Bone marrow smear. Pappenheim-stained:
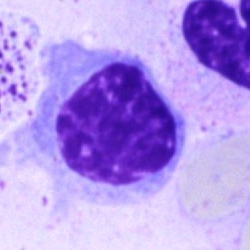
Nucleated red cell.